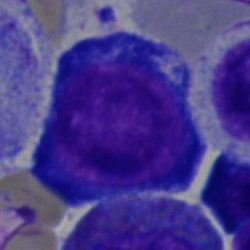 Q: What is the morphological classification of this cell?
A: This is a pronormoblast.